Bone marrow aspirate smear.
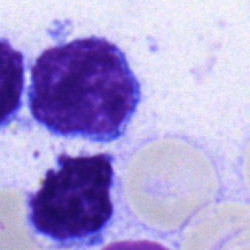 {"cell_type": "lymphocyte"}